Single-cell crop. Bone marrow aspirate smear — 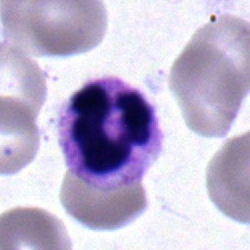{"cell_type": "neutrophil (segmented)", "lineage": "myeloid"}